250 by 250 pixels. 40× objective, oil immersion. Bone marrow aspirate smear
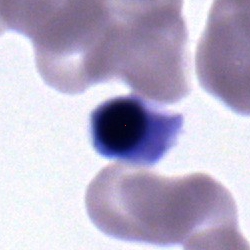 Morphology — erythroblast.